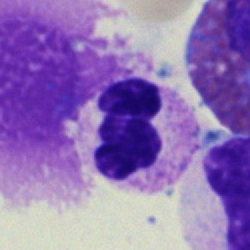 A neutrophil (segmented).